Bone marrow aspirate smear. Image size 250×250: 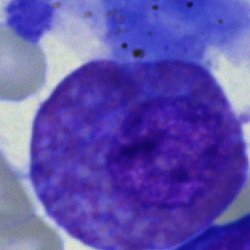

This is an eosinophil.